May-Grünwald-Giemsa stain; brightfield, 40× oil-immersion objective; bone marrow aspirate smear.
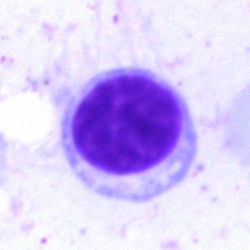
Q: What cell is this?
A: It is a lymphocyte.